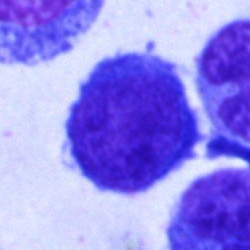
Q: What type of cell is this?
A: A blast cell.